Bone marrow smear
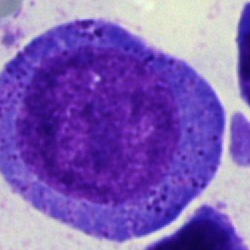 {"cell_type": "promyelocyte"}